40× oil immersion; bone marrow aspirate smear.
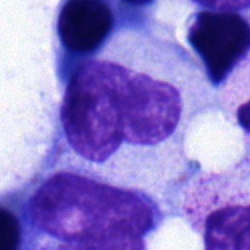

Q: What cell is this?
A: Stab cell.